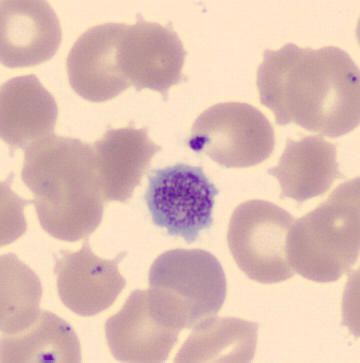
360 by 363 pixels. CellaVision DM96 digital cell image. Peripheral blood film. {"cell_type": "platelet (thrombocyte)"}